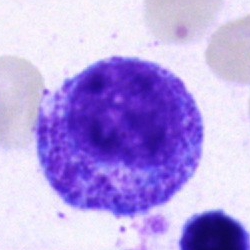
Cell at the center identified as a promyelocyte.